Bone marrow smear · 40× oil immersion:
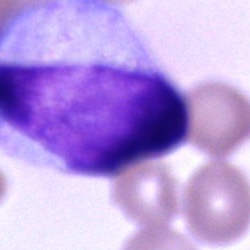
An unidentifiable cell.